Peripheral blood smear; Romanowsky-type stain; 100× objective, oil immersion:
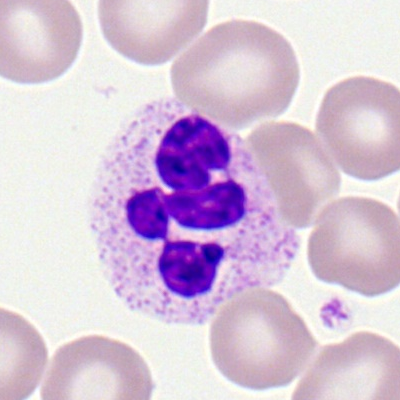

Impression → neutrophil (segmented).